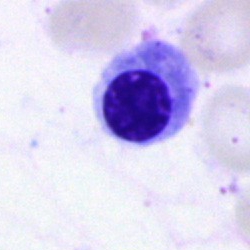 Nucleated red cell.